Peripheral blood smear; Romanowsky stain; 400 by 400 pixels.
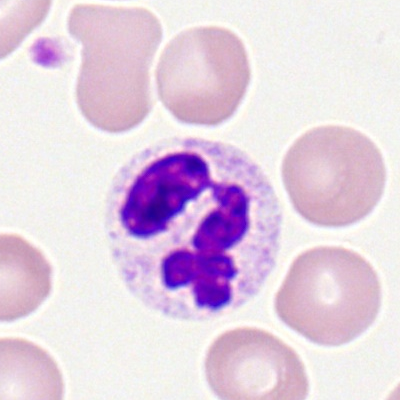 The cell is segmented neutrophil.